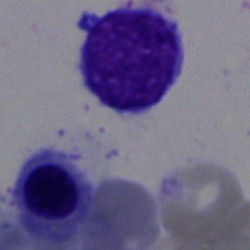
This is a lymphocyte.